40× oil immersion; bone marrow aspirate smear:
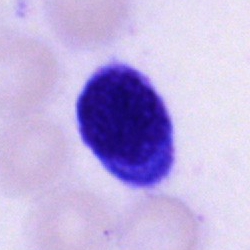
Classification: unidentifiable cell.